Bone marrow smear
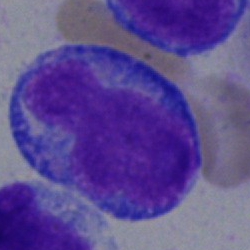
Showing a blast cell.